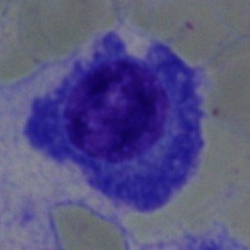

Cell type: plasma cell.